Bone marrow aspirate smear — 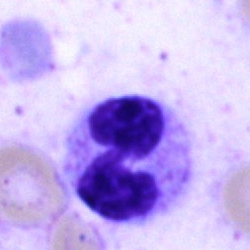
Q: What type of cell is this?
A: It is a segmented neutrophil.